Peripheral blood film: 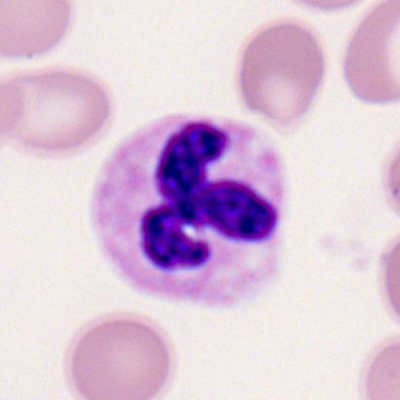

{"cell_type": "polymorphonuclear neutrophil", "lineage": "myeloid"}